Bone marrow smear; Pappenheim-stained
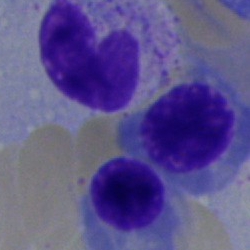 {"cell_type": "erythroblast", "lineage": "erythroid"}